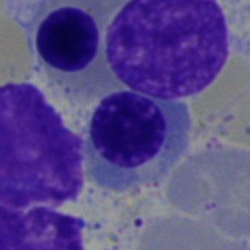

{"cell_type": "nucleated red cell", "lineage": "erythroid"}